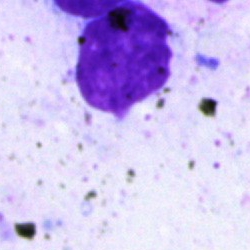

The cell type is artifact.